Bone marrow smear:
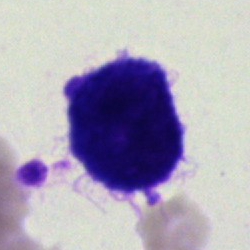

Morphological class: blast.